Bone marrow smear: 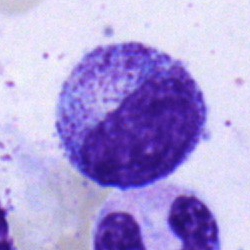Cell — myelocyte.